Bone marrow aspirate smear — 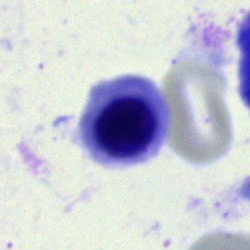Q: What cell is this?
A: It is a nucleated red cell.